Bone marrow smear — 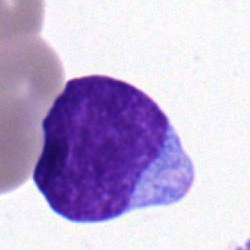

Showing a blast.